Field centered on one cell. Bone marrow aspirate smear — 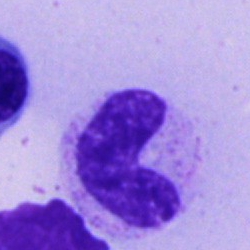Cell at the center identified as a band neutrophil.